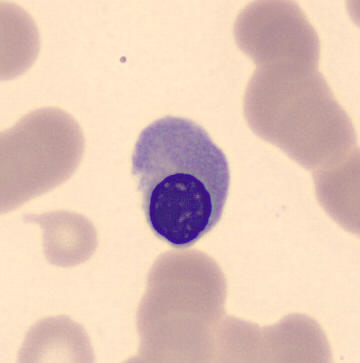 Showing an erythroblast.